MGG-stained; bone marrow smear
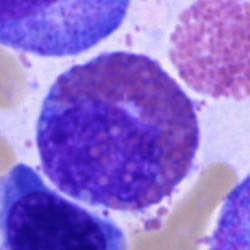
This is an eosinophil.